Bone marrow aspirate smear: 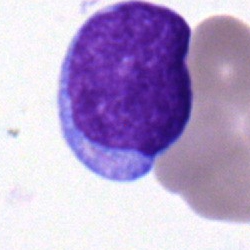 A blast.